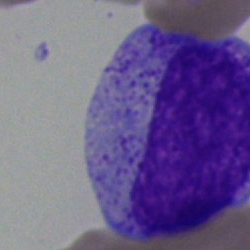Morphology → promyelocyte.